Peripheral blood film
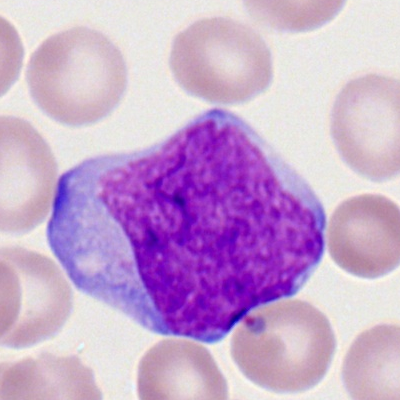

Specimen: peripheral blood smear.
Cell: myeloid blast.
Lineage: myeloid.